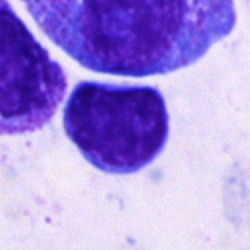Cell at the center identified as a lymphocyte.